Bone marrow smear
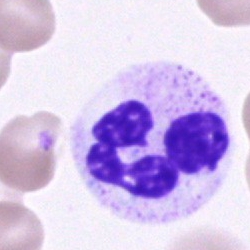Cell: neutrophil (segmented).